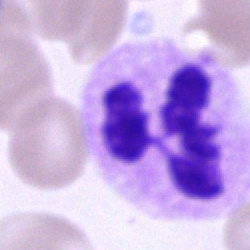 Segmented neutrophil.